40× oil immersion · bone marrow aspirate smear
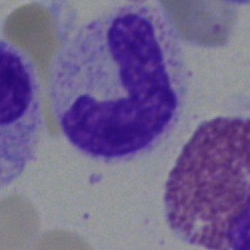

Morphological class — band-form neutrophil.